250 by 250 pixels · bone marrow aspirate smear · cell of interest centered in the field: 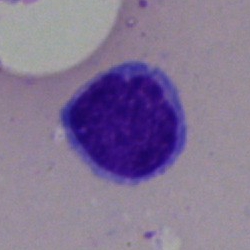Q: What is the morphological classification of this cell?
A: This is a lymphocyte.